Bone marrow aspirate smear.
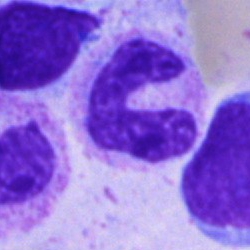
Q: Which cell type is shown here?
A: Band-form neutrophil.